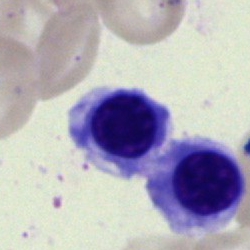 Specimen: bone marrow smear.
Cell: nucleated red blood cell.